Single-cell crop. Bone marrow smear
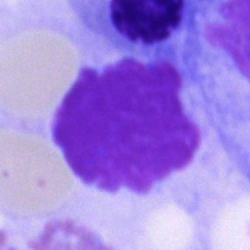

Morphology — artifact.